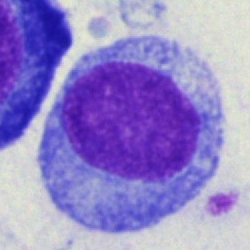 Q: Which cell type is shown here?
A: Blast.